Bone marrow aspirate smear · MGG-stained.
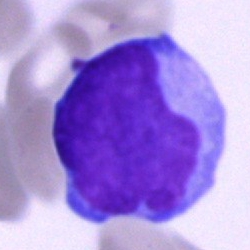Cell at the center identified as a blast.